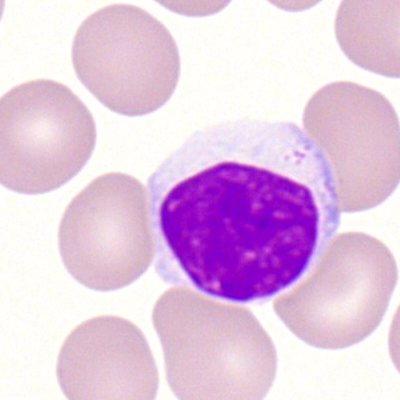

Single-cell crop from a peripheral blood smear: lymphocyte.